Bone marrow aspirate smear; cell of interest centered in the field: 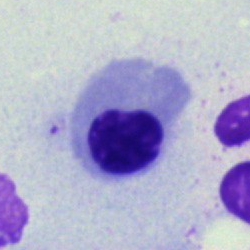

Q: What type of cell is this?
A: Erythroblast.